MGG-stained; bone marrow smear:
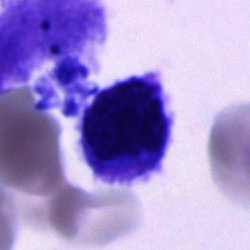Showing an unidentifiable cell.